40× objective, oil immersion · bone marrow aspirate smear.
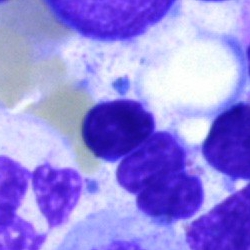

The cell is artefact.